Peripheral blood smear: 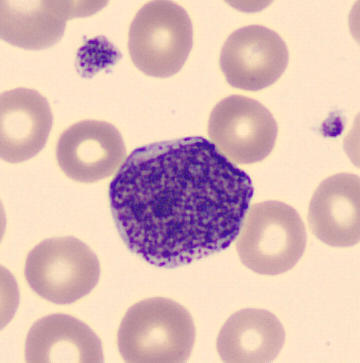
Myelocyte.